Bone marrow smear — 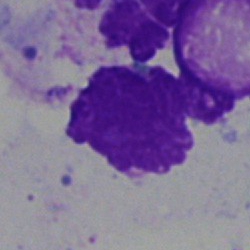 {"cell_type": "artefact"}